Bone marrow aspirate smear; 250 by 250 pixels:
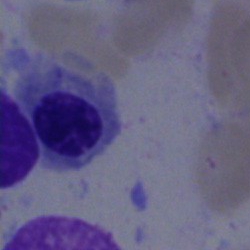Morphological class = nucleated red cell.